May-Grünwald-Giemsa/Pappenheim stain · cropped around one cell · bone marrow smear: 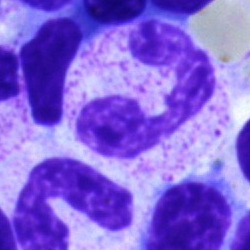

This is a neutrophil (segmented).